Peripheral blood smear; 100× objective, oil immersion; 400×400 px
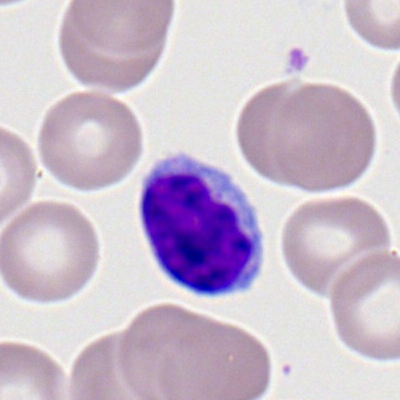 Specimen: peripheral blood film.
Cell type: lymphocyte.